Bone marrow aspirate smear — 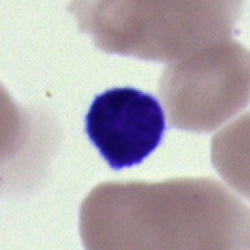

Specimen: bone marrow smear.
Morphological class: unidentifiable cell.